Bone marrow smear: 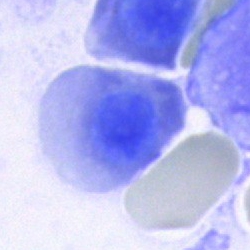

Q: What is shown here?
A: This is an artifact.